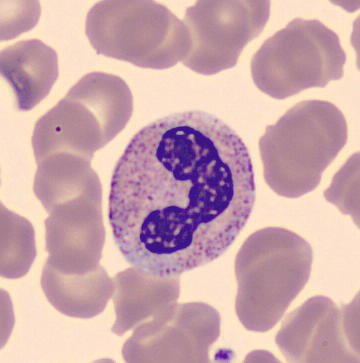 Morphology → neutrophil (band). Peripheral blood film.